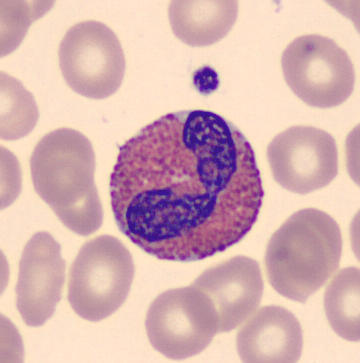
Preparation: Peripheral blood film. Cropped around one cell.

{"cell_type": "eosinophil", "lineage": "myeloid"}